400×400 px; Romanowsky-type stain; peripheral blood film:
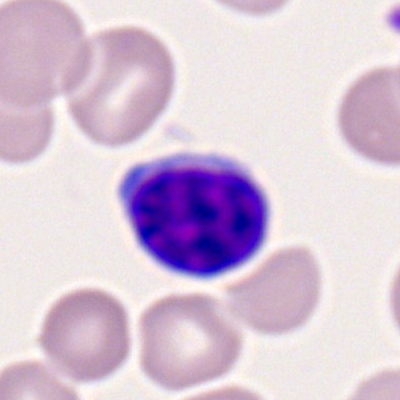

Q: Which cell type is shown here?
A: Lymphocyte.